Bone marrow aspirate smear.
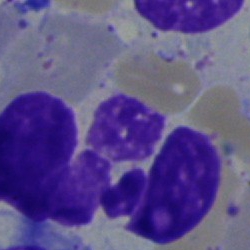
Showing a polymorphonuclear neutrophil.